Cell of interest centered in the field; bone marrow aspirate smear: 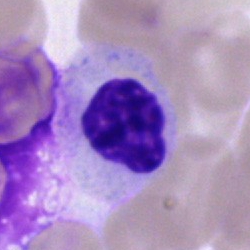{"cell_type": "normoblast", "lineage": "erythroid"}